Bone marrow smear — 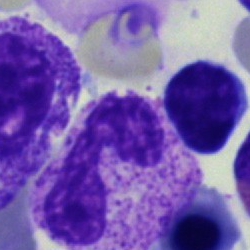Specimen: bone marrow smear.
Classification: stab cell.
Lineage: myeloid.